Bone marrow aspirate smear.
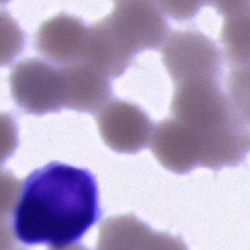

The cell shown is an artifact.